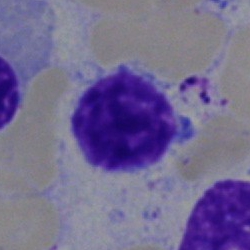

Cell at the center identified as a lymphocyte.